250 by 250 pixels · bone marrow smear — 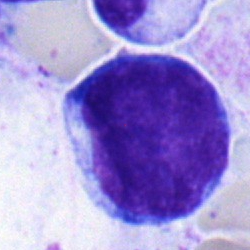
Cell: blast cell.